Peripheral blood smear.
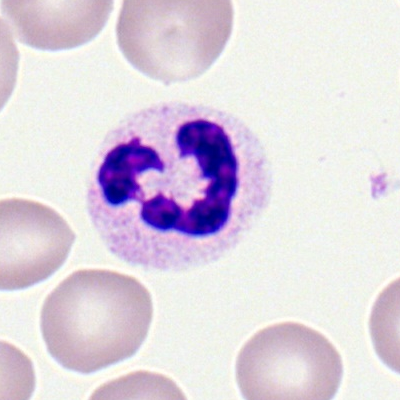

Specimen: peripheral blood smear.
Classification: neutrophil (segmented).